Bone marrow aspirate smear.
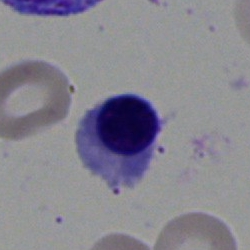Q: What is the morphological classification of this cell?
A: This is an erythroblast.